40× objective, oil immersion. Bone marrow smear. May-Grünwald-Giemsa stain: 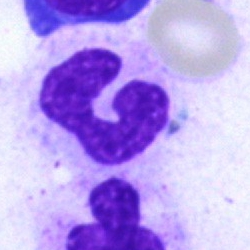 Cell type = segmented neutrophil.